May-Grünwald-Giemsa stain. Bone marrow aspirate smear.
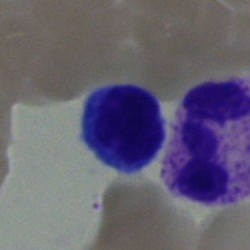Morphology → lymphocyte.